May-Grünwald-Giemsa stain. Bone marrow aspirate smear.
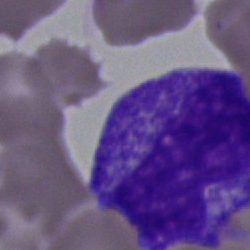

Morphological class — progranulocyte.